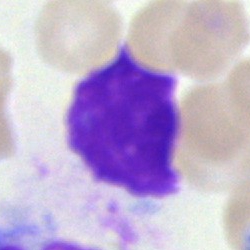Q: What is shown here?
A: An artefact.